Bone marrow smear.
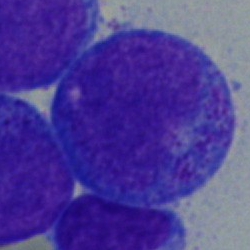
Specimen: bone marrow smear.
Cell: promyelocyte.